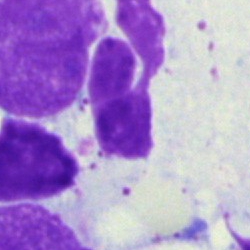
Specimen: bone marrow aspirate smear.
Morphological class: artefact.